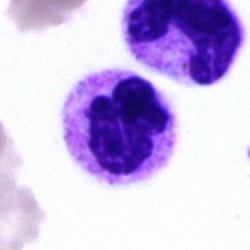 Impression — segmented neutrophil.